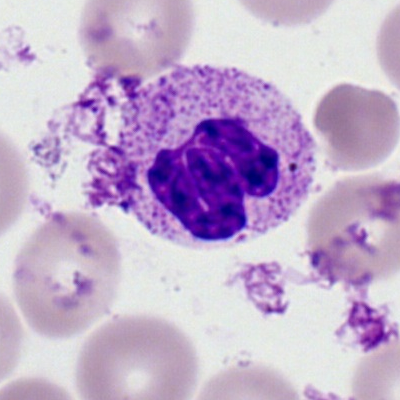

Cell type = neutrophil (segmented).